Peripheral blood smear; cropped around one cell; image size 400×400: 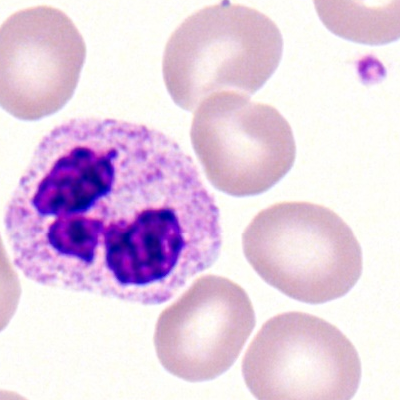Q: What type of cell is this?
A: This is a segmented neutrophil.